Bone marrow aspirate smear · MGG-stained
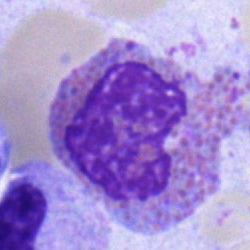Specimen: bone marrow smear.
Cell: eosinophil.